Bone marrow smear · cropped around one cell · 250×250
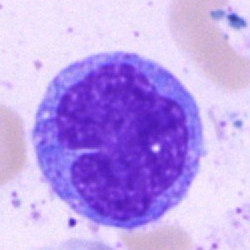A monocyte.